Bone marrow aspirate smear; 250×250.
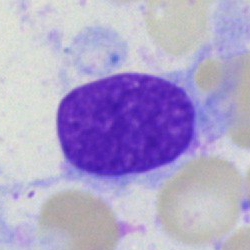

Cell at the center identified as an artefact.